Bone marrow smear
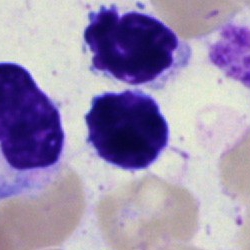The cell is artefact.